Bone marrow smear; brightfield, 40× oil-immersion objective: 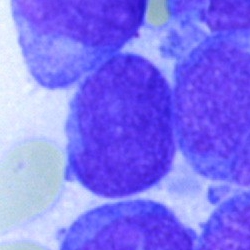{"cell_type": "blast"}